Cell of interest centered in the field; bone marrow aspirate smear — 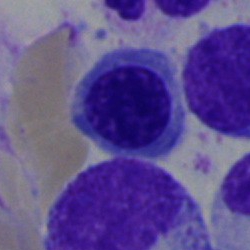Cell type — normoblast.